Bone marrow smear · MGG-stained:
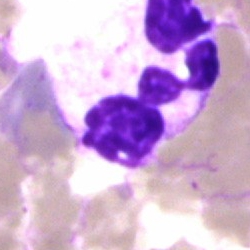 Q: What type of cell is this?
A: Segmented neutrophil.